Bone marrow smear
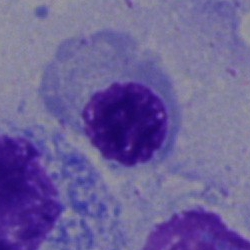

The cell type is erythroblast.